Bone marrow smear. Brightfield, 40× oil-immersion objective: 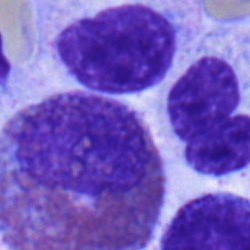Impression → myelocyte.